Single-cell crop. Bone marrow smear. 40× oil immersion
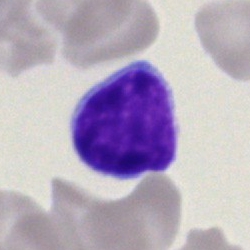
Q: Identify the cell.
A: Lymphocyte.